Peripheral blood smear: 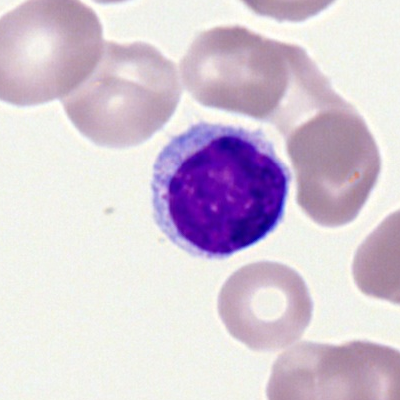
Q: What is shown here?
A: This is a lymphocyte.